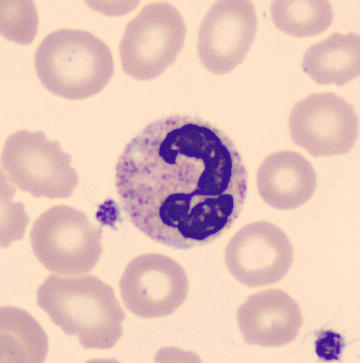Cell — neutrophil (segmented).

Preparation: Peripheral blood smear · 360×363 px.